MGG-stained · bone marrow aspirate smear.
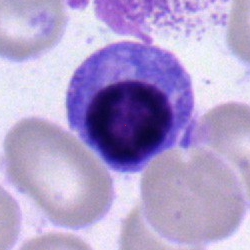 Morphology consistent with a plasmacyte.